Bone marrow aspirate smear · cell of interest centered in the field
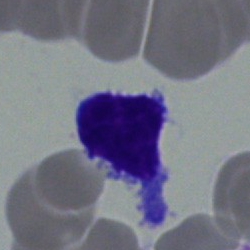

Specimen: bone marrow smear.
Morphological class: lymphocyte.
Lineage: lymphoid.